Peripheral blood film — 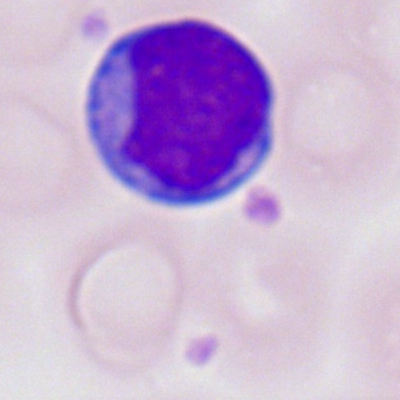
Cell type — myeloblast.